Bone marrow aspirate smear
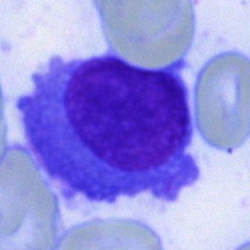 Showing a plasma cell.